Cell of interest centered in the field · peripheral blood film
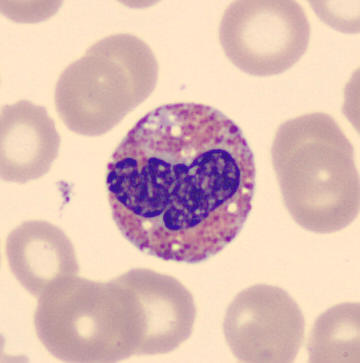Specimen: peripheral blood smear.
Morphological class: eosinophilic granulocyte.
Lineage: myeloid.